250 by 250 pixels; brightfield, 40× oil-immersion objective; bone marrow smear — 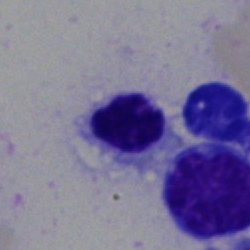

Cell: nucleated red cell.